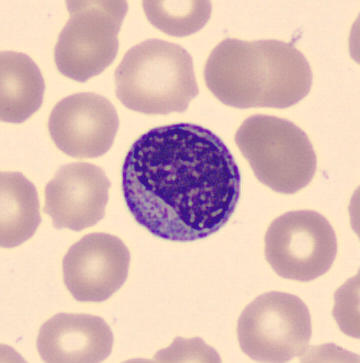The cell shown is a myelocyte. Cropped around one cell. Peripheral blood smear.